Bone marrow aspirate smear.
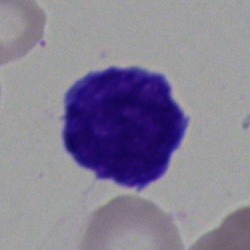

Q: What cell is this?
A: Blast.